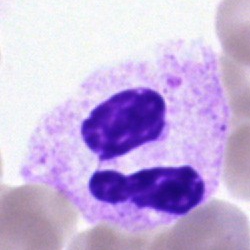
The cell type is segmented neutrophil.